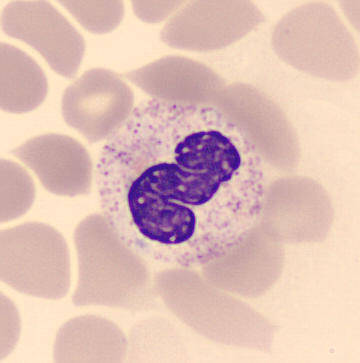

Q: Which cell type is shown here?
A: It is a band neutrophil. Image: MGG stain; peripheral blood film.